Bone marrow aspirate smear.
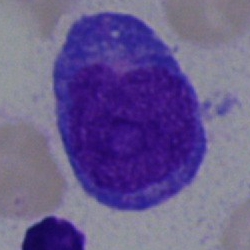 {"cell_type": "promyelocyte"}